Bone marrow smear: 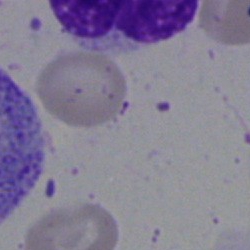

Morphology → artefact.